Bone marrow smear: 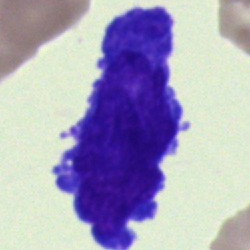
Blast.